Peripheral blood smear
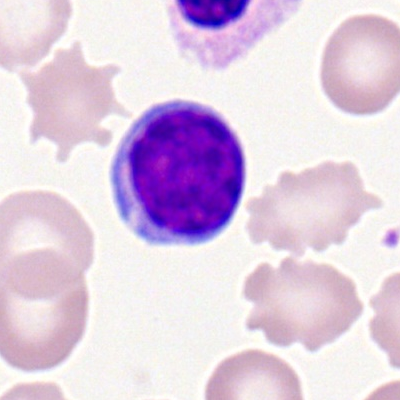

Cell type: lymphocyte.